Bone marrow smear. Single-cell crop:
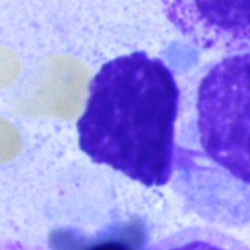

Impression — artefact.